Bone marrow smear; cell of interest centered in the field — 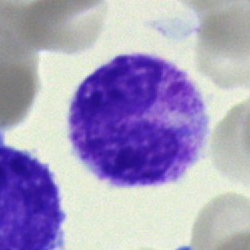 Q: Which cell type is shown here?
A: A band-form neutrophil.